Bone marrow smear · brightfield microscopy, 40× oil immersion:
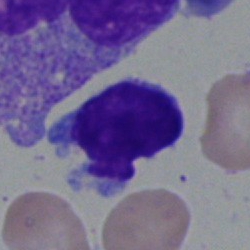

A lymphocyte.